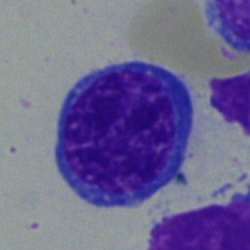

The cell type is erythroblast.